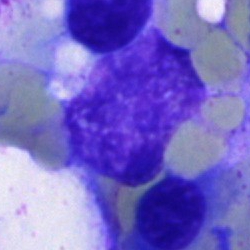

Morphology — artefact.